May-Grünwald-Giemsa stain; bone marrow aspirate smear; brightfield microscopy, 40× oil immersion
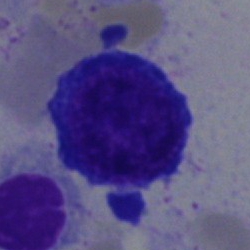
Cell type: erythroblast.